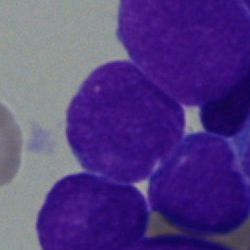Impression — blast cell.